Field centered on one cell · 40× oil immersion · bone marrow smear:
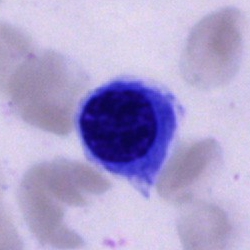

Cell type = unidentifiable cell.